Bone marrow smear:
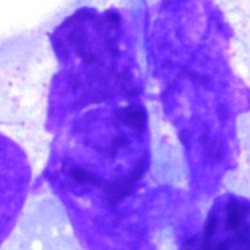 An artefact.